Bone marrow aspirate smear.
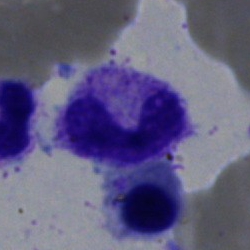 The morphological class is segmented neutrophil.